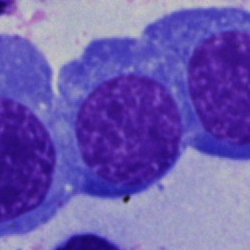Cell at the center identified as an erythroblast.